Bone marrow smear.
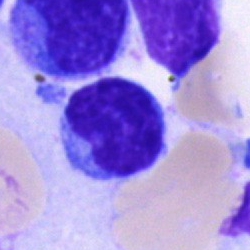Lymphocyte.